May-Grünwald-Giemsa/Pappenheim stain · brightfield microscopy, 40× oil immersion · bone marrow smear — 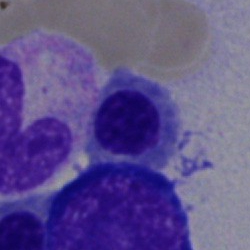 Showing a nucleated red cell.